Bone marrow aspirate smear:
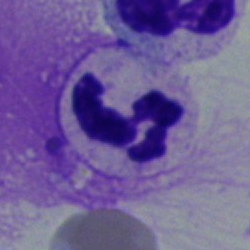

Q: Identify the cell.
A: This is a neutrophil (segmented).